Field centered on one cell. Bone marrow smear:
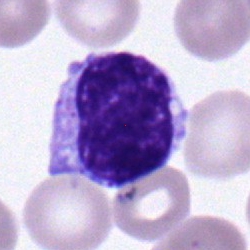

Showing a myelocyte.